Peripheral blood film; cropped around one cell — 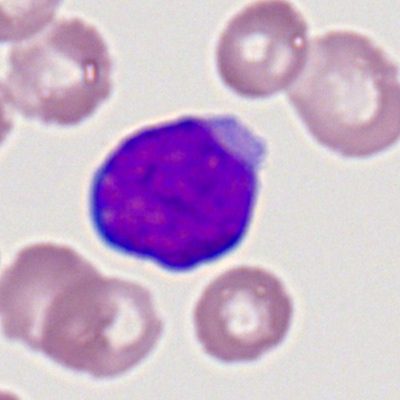
A myeloblast.